Bone marrow aspirate smear.
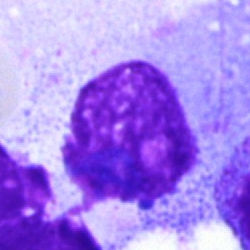 Cell at the center identified as an artifact.